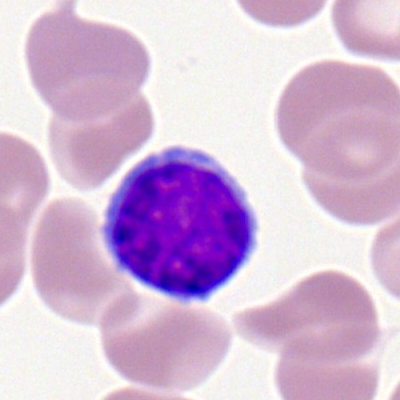
Impression — typical lymphocyte.